Bone marrow aspirate smear.
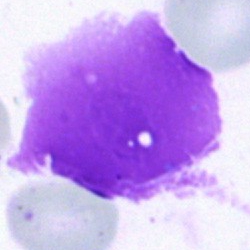

Morphology → artifact.